Brightfield microscopy, 40× oil immersion. Bone marrow aspirate smear. Cell of interest centered in the field: 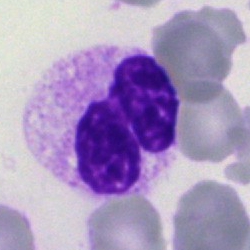 Morphological class: segmented neutrophil.